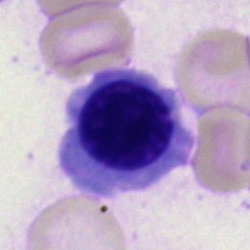

Morphology — erythroblast.